Peripheral blood smear:
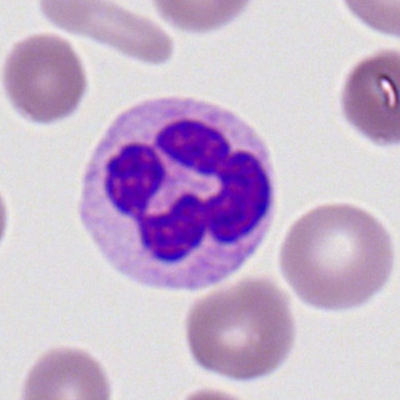
Q: What is shown here?
A: Polymorphonuclear neutrophil.